Bone marrow aspirate smear · cell of interest centered in the field · brightfield, 40× oil-immersion objective — 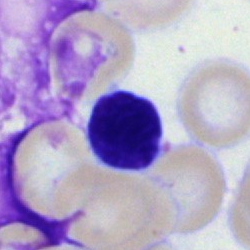

The cell shown is a lymphocyte.